Peripheral blood film; 400×400 px.
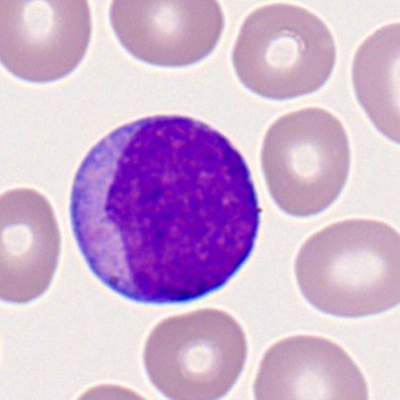Myeloid blast.